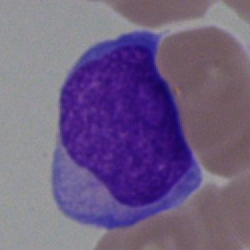 Cell type: blast.